MGG-stained. Bone marrow smear:
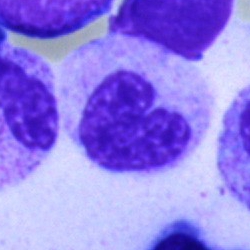
Specimen: bone marrow aspirate smear.
Cell: metamyelocyte.
Lineage: myeloid.